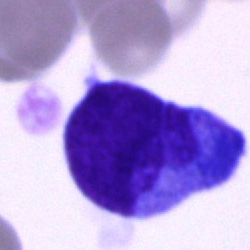Q: What is the morphological classification of this cell?
A: Blast.